Cell of interest centered in the field. 250×250. Bone marrow aspirate smear
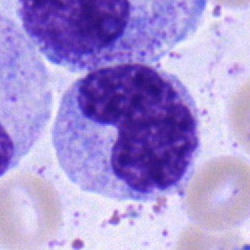

Showing a metamyelocyte.